Bone marrow aspirate smear; May-Grünwald-Giemsa/Pappenheim stain
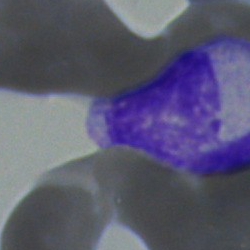
A myelocyte.